250×250 px · bone marrow aspirate smear: 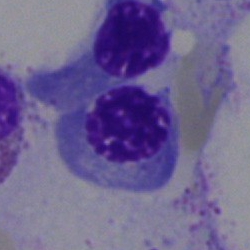Showing a normoblast.